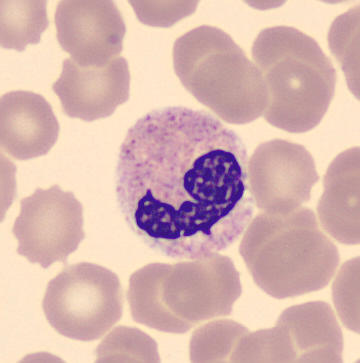

The morphological class is neutrophil (segmented).
Peripheral blood smear; image size 360×363; cell of interest centered in the field.